May-Grünwald-Giemsa stain; bone marrow smear.
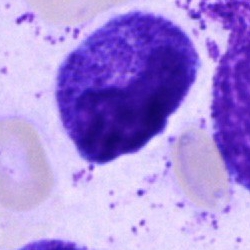

The classification is progranulocyte.